Bone marrow aspirate smear.
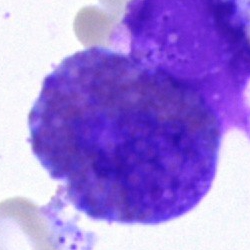An eosinophilic granulocyte.